Bone marrow aspirate smear · May-Grünwald-Giemsa/Pappenheim stain · 40× objective, oil immersion
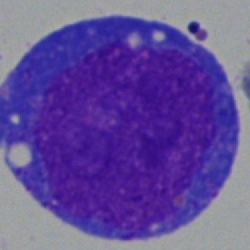 Q: What type of cell is this?
A: It is a blast.